Bone marrow smear: 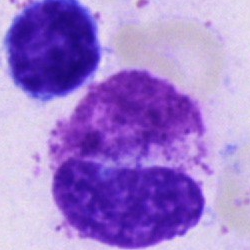
Cell = cell not matching the other categories.